40× objective, oil immersion; bone marrow aspirate smear — 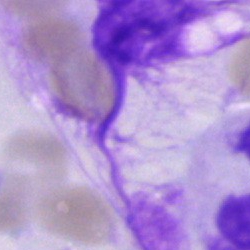
The morphological class is artefact.